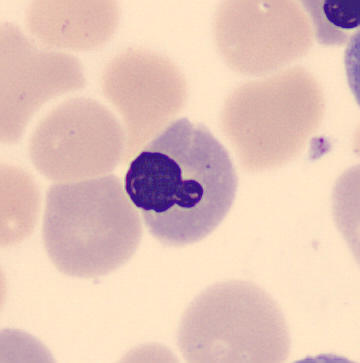
Specimen: peripheral blood smear.
Morphological class: nucleated red cell.